Bone marrow aspirate smear.
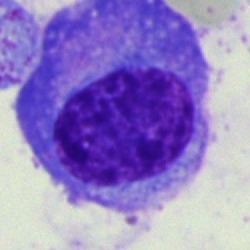Plasma cell.